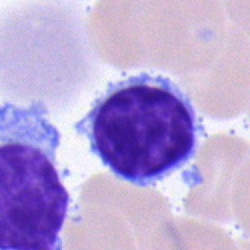This is a lymphocyte.